Brightfield microscopy, 40× oil immersion; bone marrow smear; May-Grünwald-Giemsa stain.
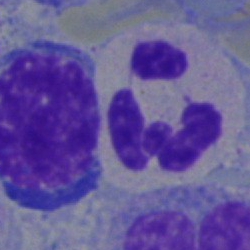
Cell at the center identified as a segmented neutrophil.